Bone marrow aspirate smear; Pappenheim-stained.
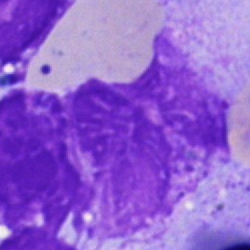
Specimen: bone marrow aspirate smear.
Cell type: artefact.